Bone marrow aspirate smear. Field centered on one cell — 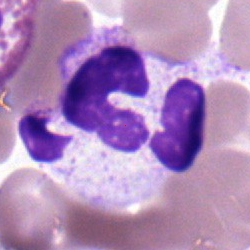Showing a segmented neutrophil.